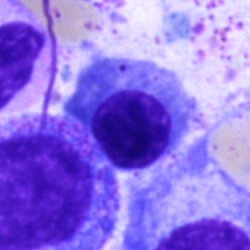 The cell type is nucleated red blood cell.